Brightfield, 40× oil-immersion objective · single-cell crop · bone marrow smear: 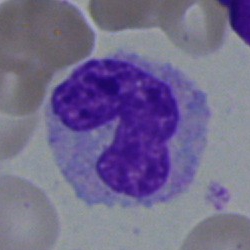Cell type — monocyte.